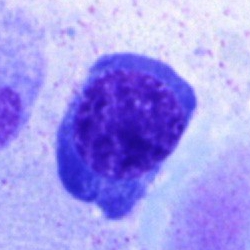

Showing an erythroblast.